Field centered on one cell · bone marrow smear.
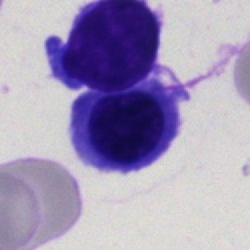The cell is erythroblast.